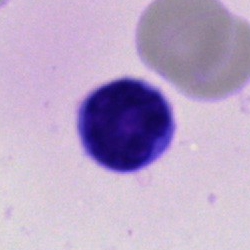Single-cell crop from a bone marrow smear: lymphocyte.